Pappenheim-stained; bone marrow smear.
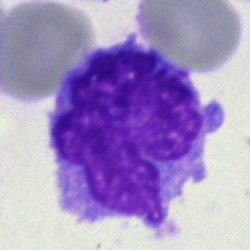

The cell is monocyte.